Bone marrow smear:
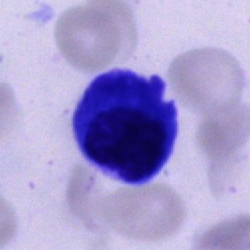

Cell type = plasmacyte.